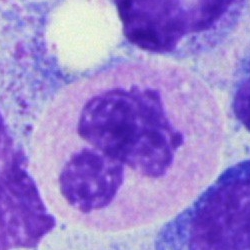

Specimen: bone marrow smear.
Morphological class: polymorphonuclear neutrophil.